Bone marrow smear.
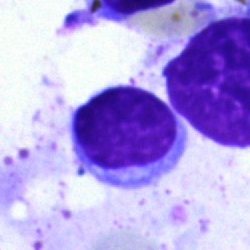{"cell_type": "lymphocyte"}